Bone marrow aspirate smear:
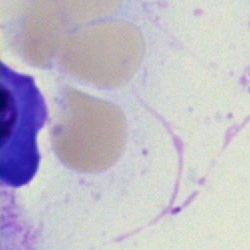Cell: artefact.